Pappenheim-stained · bone marrow aspirate smear · 250 by 250 pixels.
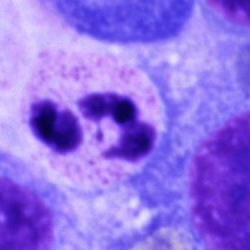Cell type — segmented neutrophil.